Bone marrow smear.
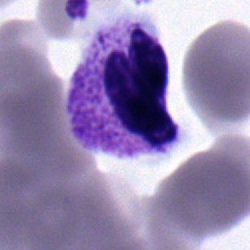
The classification is polymorphonuclear neutrophil.